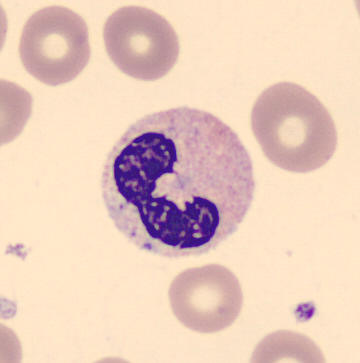
360×363 px. Peripheral blood smear.

Morphological class = stab cell.